Bone marrow aspirate smear
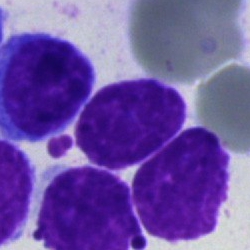

An artefact.